Bone marrow smear. Cell of interest centered in the field:
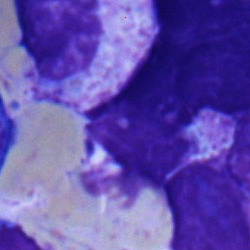Cell at the center identified as a myelocyte.